Peripheral blood film.
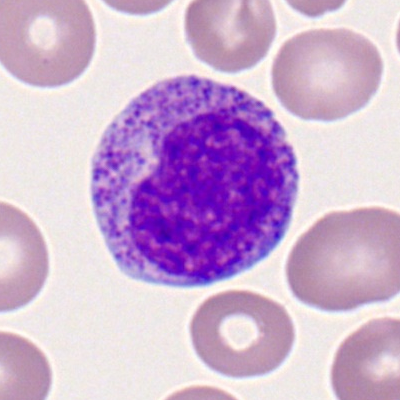

{"cell_type": "myelocyte", "lineage": "myeloid"}